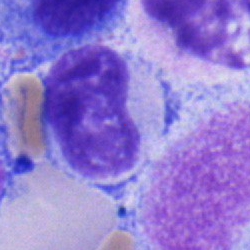
A metamyelocyte on a bone marrow smear.